Bone marrow smear
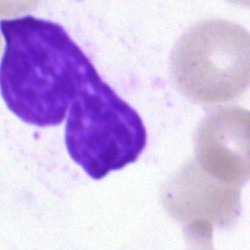
This is an artifact.